Bone marrow aspirate smear.
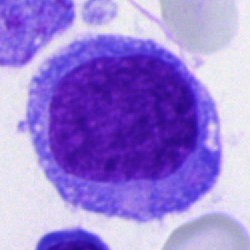 Cell = blast.